Bone marrow aspirate smear.
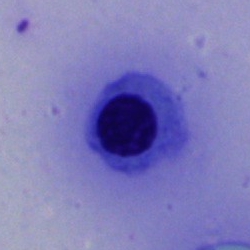The cell type is nucleated red blood cell.